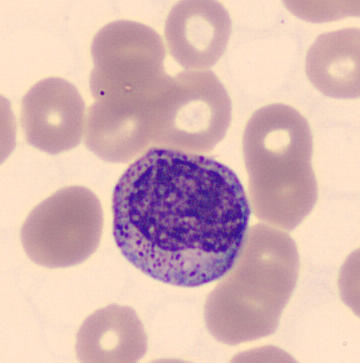
Showing a myelocyte.